Bone marrow aspirate smear — 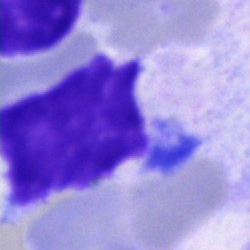 Q: What is shown here?
A: Artifact.